Bone marrow aspirate smear.
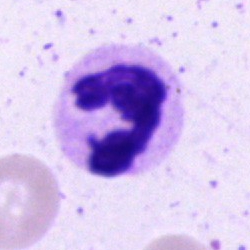 Morphology → polymorphonuclear neutrophil.